Bone marrow smear.
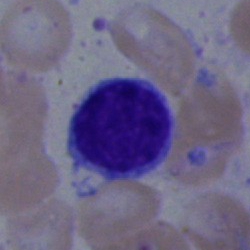 Specimen: bone marrow smear.
Classification: lymphocyte.
Lineage: lymphoid.